Bone marrow smear
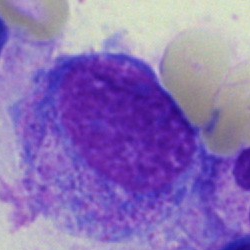
Morphology consistent with a progranulocyte.